Bone marrow aspirate smear
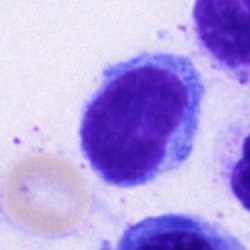

Q: What cell is this?
A: It is a lymphocyte.